Bone marrow smear; 250×250.
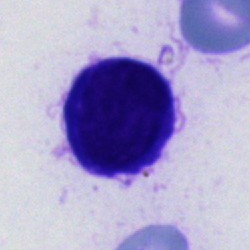Specimen: bone marrow smear.
Morphological class: unidentifiable cell.